Bone marrow smear.
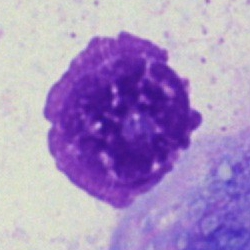
Q: What is shown here?
A: This is an artifact.